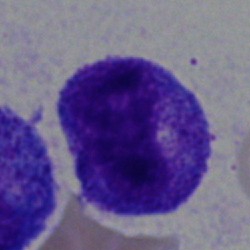 Morphology consistent with a progranulocyte.